Cropped around one cell. Brightfield, 40× oil-immersion objective. Bone marrow smear:
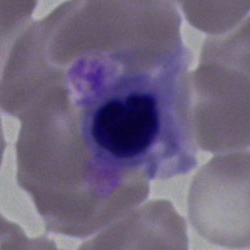

Cell type: erythroblast.